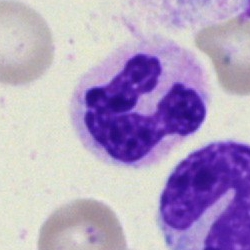

Cell type = segmented neutrophil.